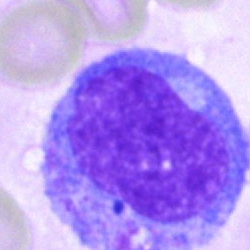 Morphology → promyelocyte.